Bone marrow aspirate smear; brightfield microscopy, 40× oil immersion — 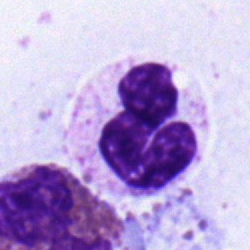
Cell type = segmented neutrophil.